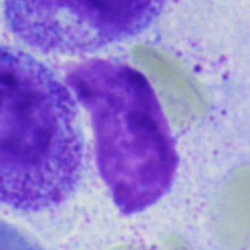
Bone marrow aspirate smear, cell at the center — artifact.